May-Grünwald-Giemsa/Pappenheim stain. Bone marrow smear. Image size 250×250 — 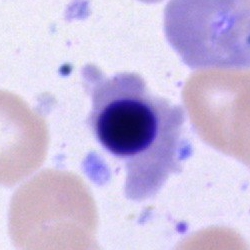Q: What is shown here?
A: A nucleated red blood cell.